Bone marrow aspirate smear.
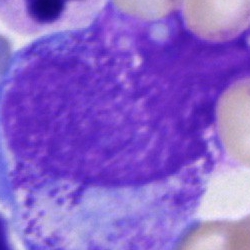 {"cell_type": "progranulocyte", "lineage": "myeloid"}